Cropped around one cell. 40× oil immersion. Bone marrow smear.
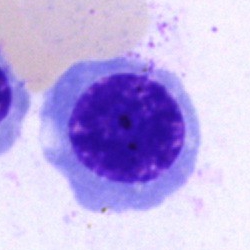

This is a nucleated red blood cell.